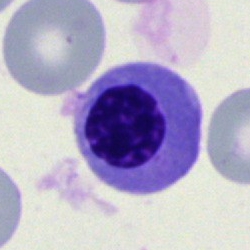Q: Identify the cell.
A: Erythroblast.